Single-cell crop; peripheral blood smear; 100× objective, oil immersion:
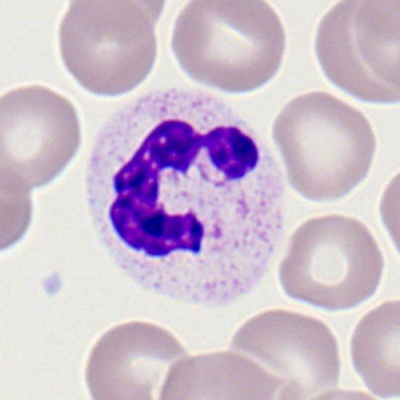

Showing a segmented neutrophil.